Brightfield, 40× oil-immersion objective · cell of interest centered in the field · bone marrow aspirate smear — 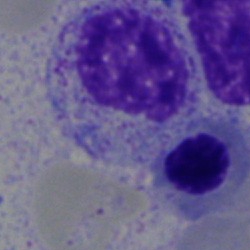
Morphology — unidentifiable cell.